Bone marrow aspirate smear · brightfield microscopy, 40× oil immersion
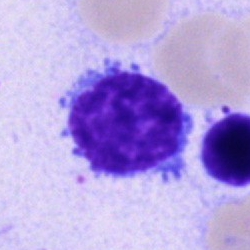A lymphocyte.